Bone marrow aspirate smear:
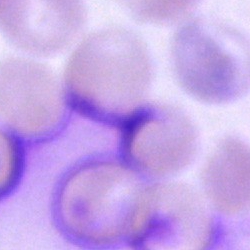 The cell is artifact.